Bone marrow smear — 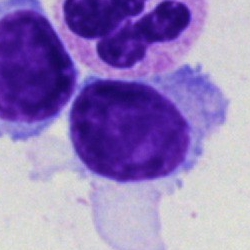The cell shown is a lymphocyte.